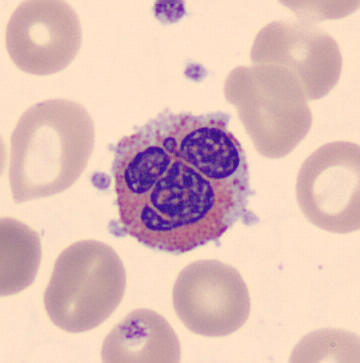Specimen: peripheral blood smear.
Morphological class: eosinophilic granulocyte.
Lineage: myeloid.